May-Grünwald-Giemsa/Pappenheim stain · bone marrow aspirate smear: 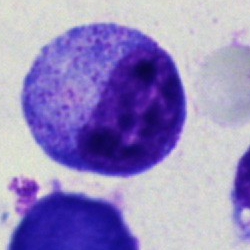Q: What is shown here?
A: A myelocyte.